Bone marrow smear:
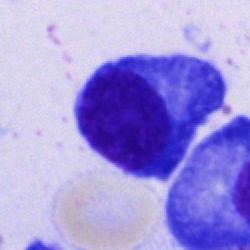Plasma cell.